Bone marrow aspirate smear; 40× oil immersion; MGG-stained — 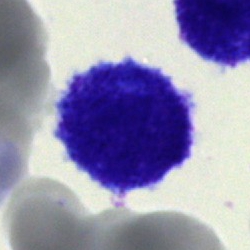Morphological class = unidentifiable cell.